Bone marrow smear
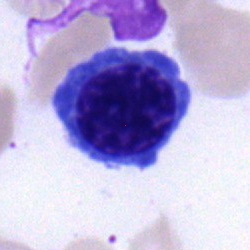 The cell type is erythroblast.